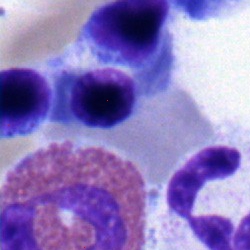Morphology consistent with an erythroblast.